Bone marrow aspirate smear — 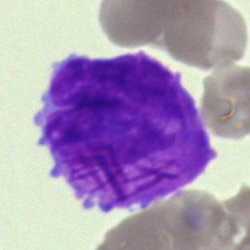 Impression — faggot cell.